Bone marrow aspirate smear. Brightfield, 40× oil-immersion objective. 250×250 px: 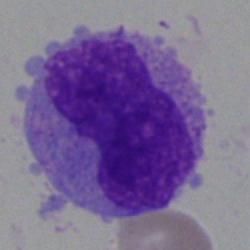Morphology consistent with a monocyte.